40× oil immersion. Bone marrow aspirate smear
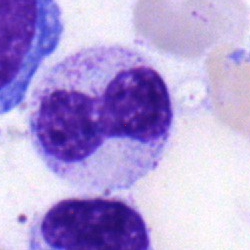

Morphological class — band neutrophil.